Bone marrow smear.
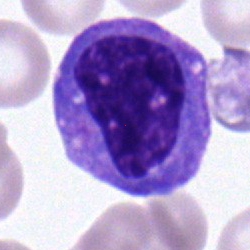
Morphology consistent with a myelocyte.